250 by 250 pixels. Cropped around one cell. Bone marrow aspirate smear: 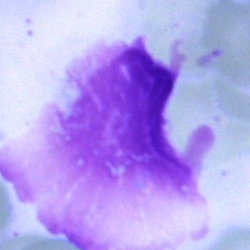 Classification: artefact.